40× objective, oil immersion · bone marrow smear · MGG-stained: 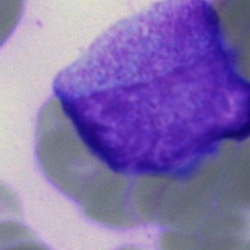Morphology consistent with a myelocyte.